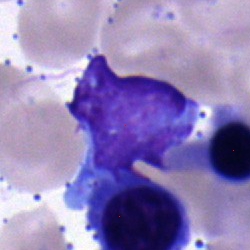Morphology consistent with a lymphocyte.